Bone marrow smear.
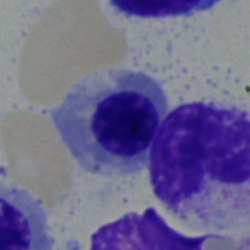 Q: What is the morphological classification of this cell?
A: Nucleated red blood cell.